Bone marrow smear. 250×250:
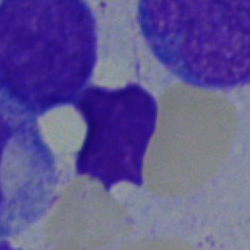 Specimen: bone marrow aspirate smear.
Classification: lymphocyte.
Lineage: lymphoid.